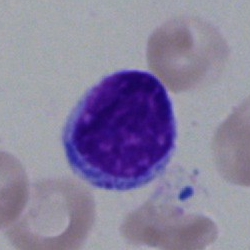

Q: What cell is this?
A: It is a lymphocyte.